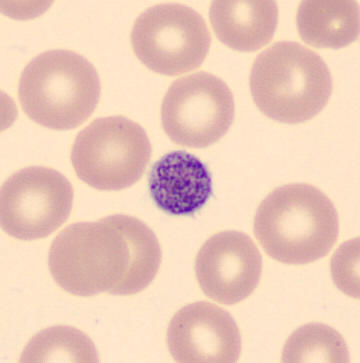 Image: CellaVision DM96 digital cell image · peripheral blood film · MGG stain. This is a platelet (thrombocyte).